Cell of interest centered in the field; bone marrow aspirate smear
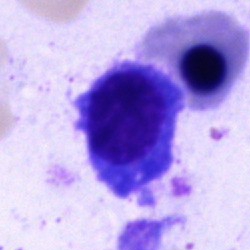The cell type is plasma cell.